Field centered on one cell; bone marrow aspirate smear.
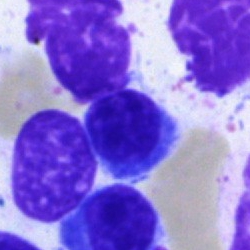 Q: What is shown here?
A: Artefact.